Bone marrow aspirate smear; MGG-stained: 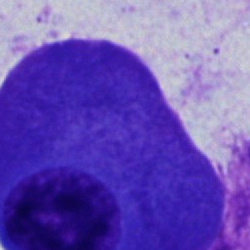

A plasma cell.